Bone marrow smear; May-Grünwald-Giemsa stain; brightfield, 40× oil-immersion objective.
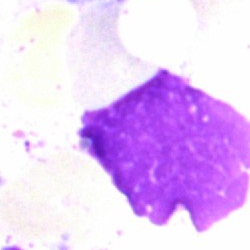

Morphology — artefact.